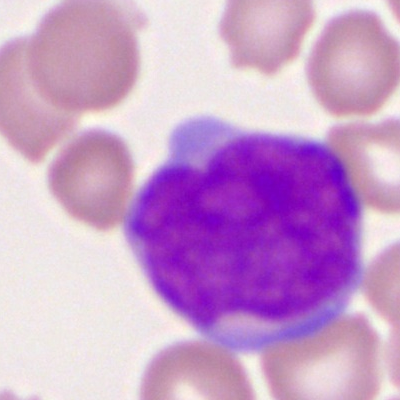 Morphology → myeloid blast.